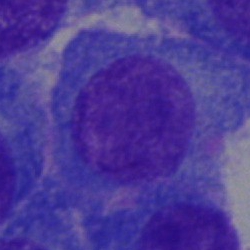
Q: What is shown here?
A: A plasmacyte.